Brightfield, 40× oil-immersion objective. Bone marrow aspirate smear:
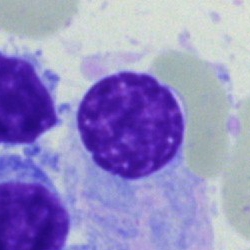
Classification: plasmacyte.